Pappenheim-stained · bone marrow smear:
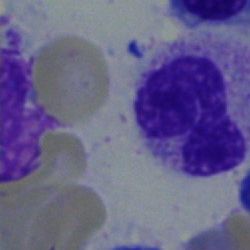 This is a stab cell.